Bone marrow aspirate smear: 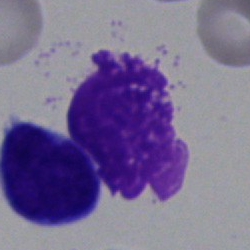

Q: What is shown here?
A: It is an artifact.